Brightfield microscopy, 40× oil immersion. Bone marrow smear
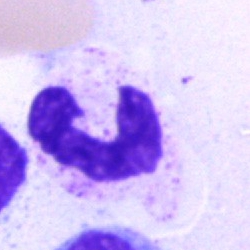 {"cell_type": "neutrophil (segmented)", "lineage": "myeloid"}